Cell of interest centered in the field; bone marrow smear
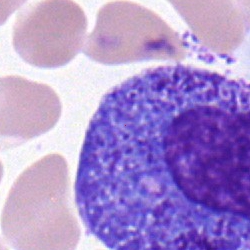Impression → progranulocyte.